Bone marrow aspirate smear.
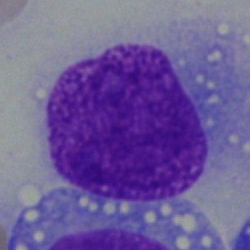

The cell shown is a blast.